Bone marrow aspirate smear · cell of interest centered in the field.
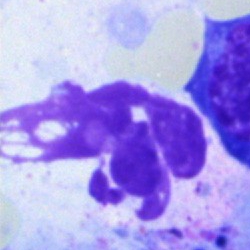The cell shown is an artefact.